Bone marrow smear: 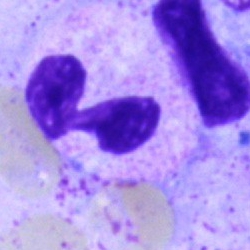
Showing a segmented neutrophil.